Bone marrow aspirate smear — 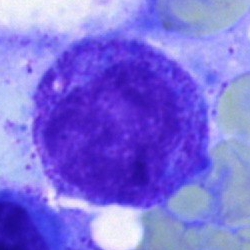Morphological class — progranulocyte.